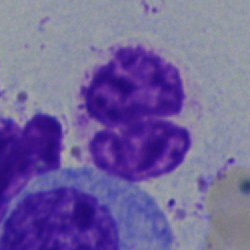
Cell at the center identified as a neutrophil (segmented).